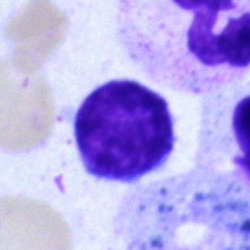Single-cell crop from a bone marrow smear: lymphocyte.